Bone marrow smear. 40× oil immersion — 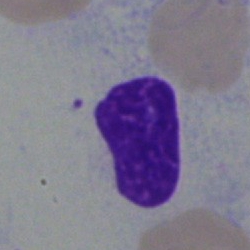 {"cell_type": "artefact"}